Bone marrow smear.
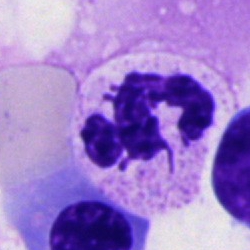

Cell at the center identified as a segmented neutrophil.